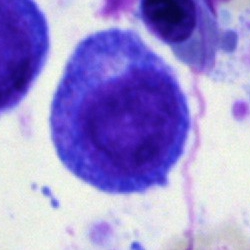Morphological class: progranulocyte.